Brightfield, 40× oil-immersion objective · bone marrow smear:
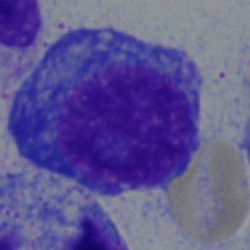 Morphology consistent with a plasma cell.